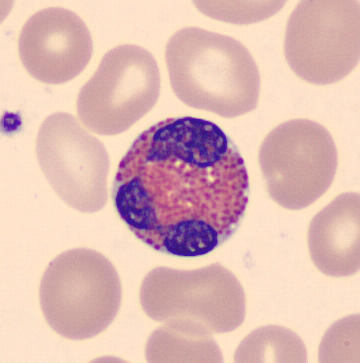
Preparation: Peripheral blood film. Cell of interest centered in the field.
This is an eosinophilic granulocyte.